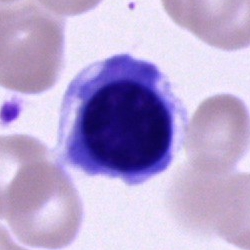{"cell_type": "nucleated red cell", "lineage": "erythroid"}